250 by 250 pixels. Cropped around one cell. Bone marrow aspirate smear — 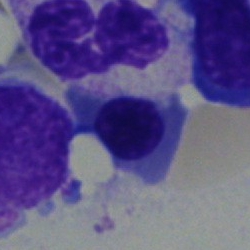

A nucleated red cell.